MGG-stained; 40× objective, oil immersion; bone marrow aspirate smear — 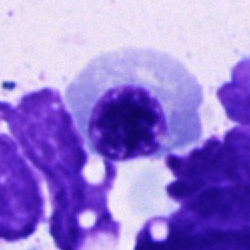
Q: What type of cell is this?
A: Nucleated red cell.